Bone marrow smear — 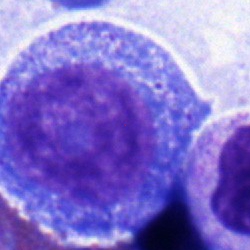

Morphological class = progranulocyte.